Cell of interest centered in the field · bone marrow smear: 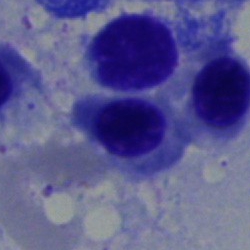

A nucleated red cell.